MGG-stained; bone marrow smear
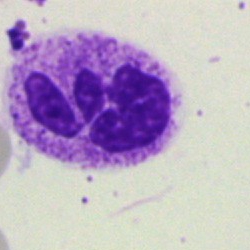
The cell shown is a segmented neutrophil.